Brightfield, 40× oil-immersion objective; bone marrow smear
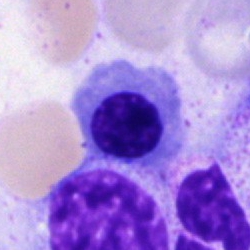 This is a normoblast.